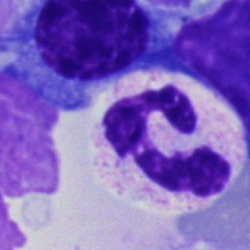

Bone marrow smear showing a segmented neutrophil.